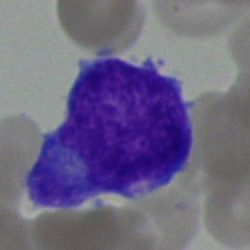
Cell type: blast.